Peripheral blood smear:
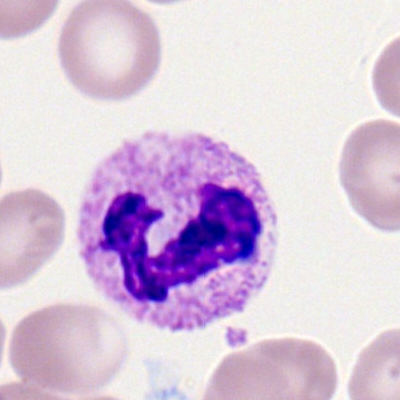

Cell at the center identified as a neutrophil (segmented).